250×250 px; bone marrow aspirate smear — 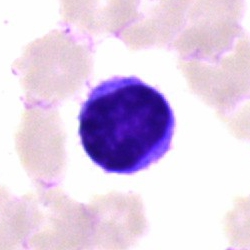 The classification is lymphocyte.